Bone marrow aspirate smear · field centered on one cell.
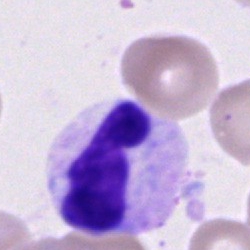 The cell is polymorphonuclear neutrophil.